Brightfield, 40× oil-immersion objective. Bone marrow smear. Cell of interest centered in the field
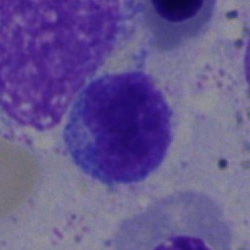Morphology — lymphocyte.